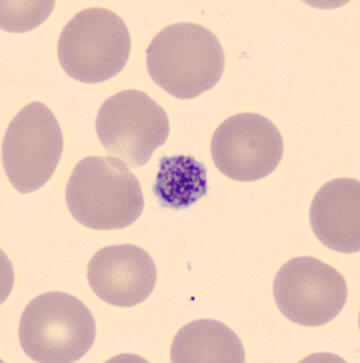
Specimen: peripheral blood film.
Classification: thrombocyte. Image size 360×363. CellaVision DM96.